Bone marrow smear:
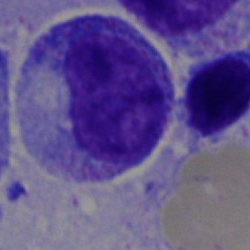
Specimen: bone marrow aspirate smear.
Cell: promyelocyte.
Lineage: myeloid.